250 by 250 pixels · bone marrow aspirate smear · cell of interest centered in the field.
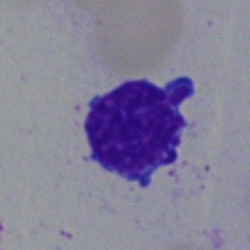 The cell shown is a lymphocyte.